Bone marrow smear:
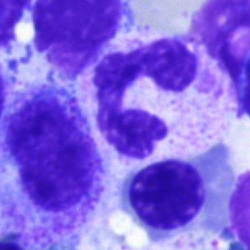

Segmented neutrophil.